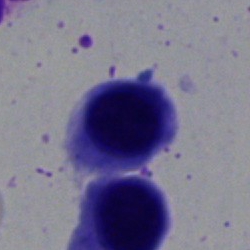The cell shown is a normoblast.